May-Grünwald-Giemsa/Pappenheim stain · bone marrow smear · 40× objective, oil immersion: 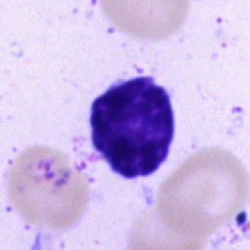
This is a lymphocyte.